Bone marrow aspirate smear — 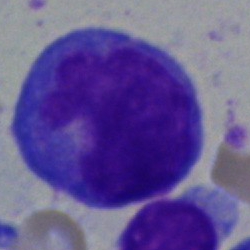Q: What cell is this?
A: Monocyte.